Bone marrow aspirate smear: 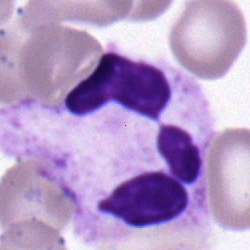 Morphology → neutrophil (segmented).